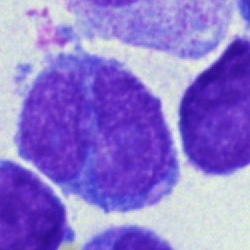

Q: Which cell type is shown here?
A: This is a monocyte.